Peripheral blood film · cropped around one cell · MGG stain:
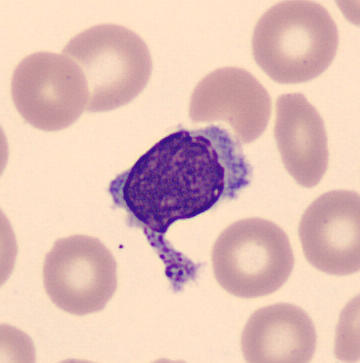
A lymphocyte.